Bone marrow smear. MGG-stained. 250×250 px: 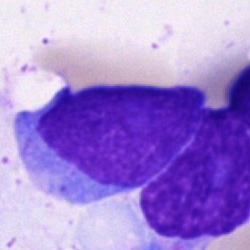Q: What type of cell is this?
A: It is a blast.